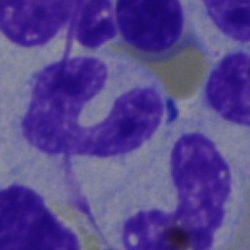 {"cell_type": "neutrophil (segmented)", "lineage": "myeloid"}